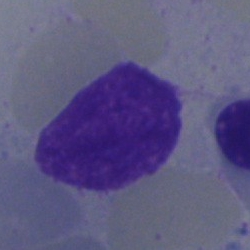 Impression — artefact.